Bone marrow aspirate smear; cell of interest centered in the field
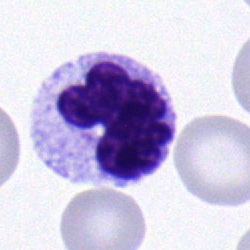 Cell at the center identified as a segmented neutrophil.